Bone marrow aspirate smear:
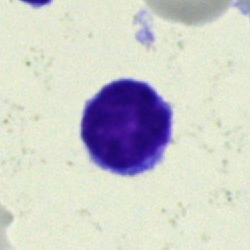
Specimen: bone marrow aspirate smear.
Cell: lymphocyte.